Bone marrow smear:
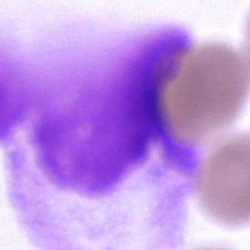
Classification: artifact.